Peripheral blood smear — 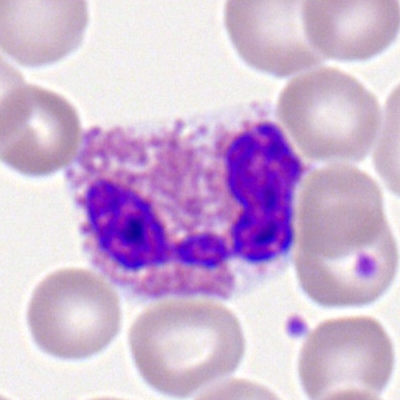Impression — eosinophilic granulocyte.